Bone marrow aspirate smear — 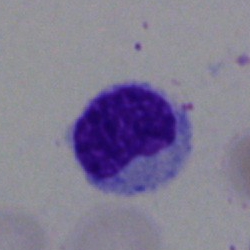

A lymphocyte.